Bone marrow aspirate smear.
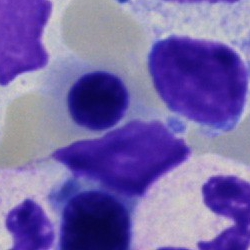Q: What cell is this?
A: It is an erythroblast.